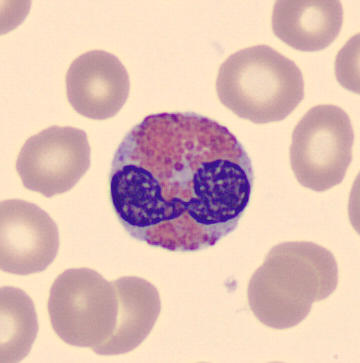

Q: What cell is this?
A: Eosinophilic granulocyte.